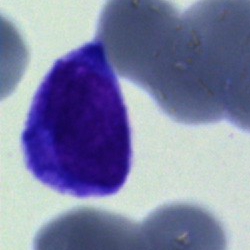 Specimen: bone marrow aspirate smear.
Cell: unidentifiable cell.